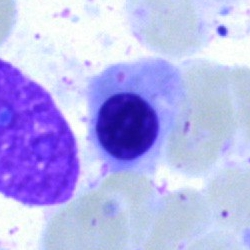
Specimen: bone marrow aspirate smear.
Cell type: erythroblast.